Brightfield microscopy, 40× oil immersion. Bone marrow aspirate smear:
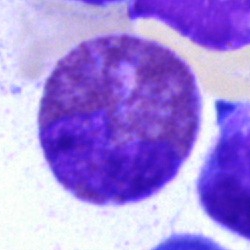 {"cell_type": "eosinophil"}